Bone marrow aspirate smear.
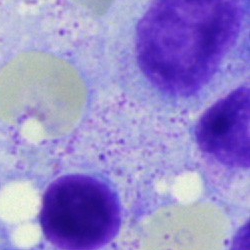Unidentifiable cell.